Single-cell crop; bone marrow aspirate smear — 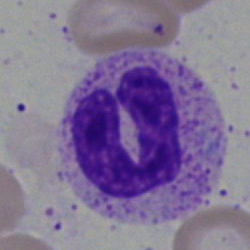 Specimen: bone marrow smear.
Cell: segmented neutrophil.